Bone marrow smear — 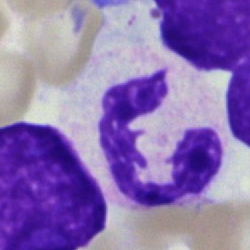 Q: What cell is this?
A: Neutrophil (segmented).